Bone marrow aspirate smear · MGG-stained — 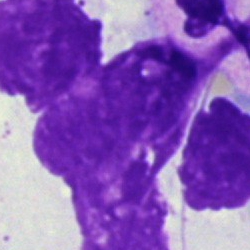Cell type = artifact.